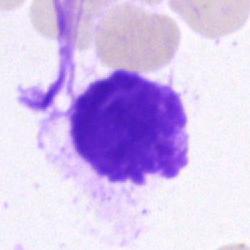Cell type: unidentifiable cell.